Bone marrow aspirate smear. Pappenheim-stained. Cropped around one cell.
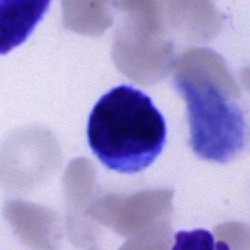 Q: What is the morphological classification of this cell?
A: A lymphocyte.